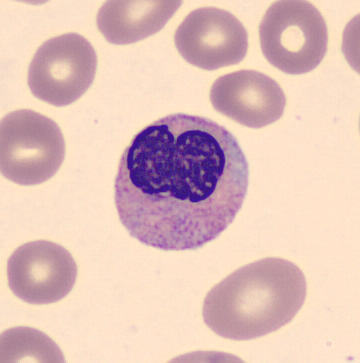

Preparation: CellaVision DM96 digital cell image · peripheral blood film.
Morphology — metamyelocyte.